Bone marrow smear
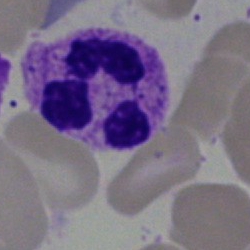
{"cell_type": "segmented neutrophil", "lineage": "myeloid"}